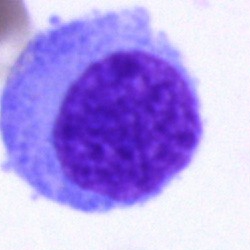
Morphological class — blast.